Bone marrow smear.
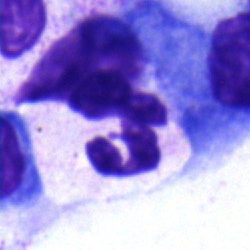Neutrophil (segmented).